Bone marrow aspirate smear — 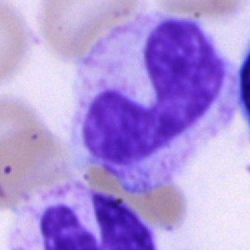

Neutrophil (band).